Brightfield microscopy, 40× oil immersion; bone marrow smear:
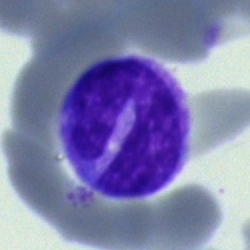 The cell shown is a monocyte.